Bone marrow smear — 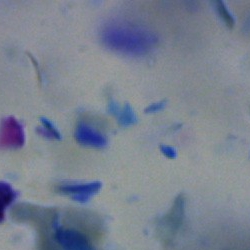Cell at the center identified as an artifact.